Bone marrow aspirate smear: 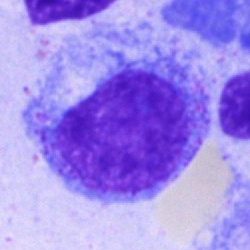

Progranulocyte.